Bone marrow aspirate smear — 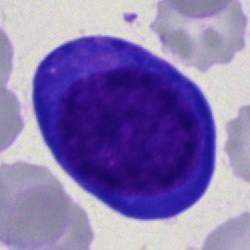 Q: Which cell type is shown here?
A: This is a pronormoblast.